Bone marrow aspirate smear · cell of interest centered in the field
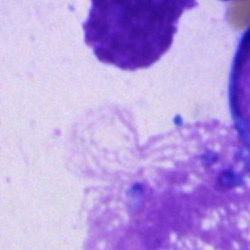Morphological class: artifact.